May-Grünwald-Giemsa/Pappenheim stain · 250×250 px · bone marrow aspirate smear — 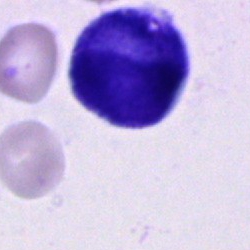
Morphological class — artifact.